Bone marrow smear — 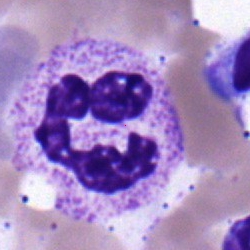 Impression — segmented neutrophil.